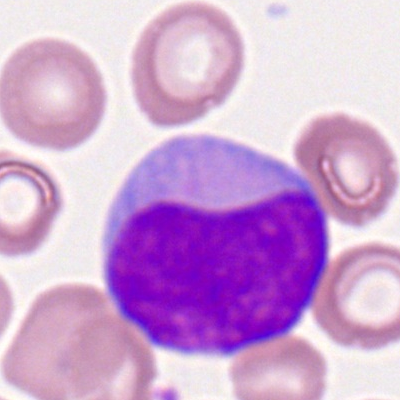This is a myeloid blast.